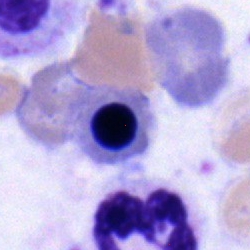

Cell at the center identified as an erythroblast.